Bone marrow aspirate smear — 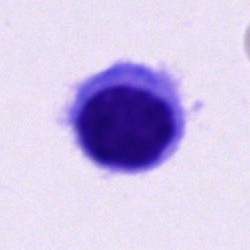 Showing an unidentifiable cell.